Bone marrow aspirate smear
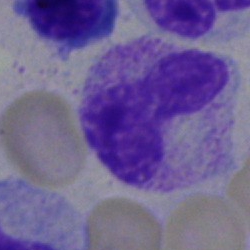

Showing a stab cell.